250×250 px · bone marrow smear · Pappenheim-stained.
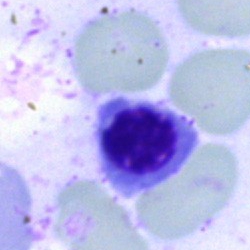The cell type is nucleated red cell.